Bone marrow smear: 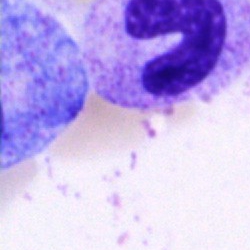

The cell shown is a band neutrophil.